250 by 250 pixels · May-Grünwald-Giemsa stain · bone marrow smear.
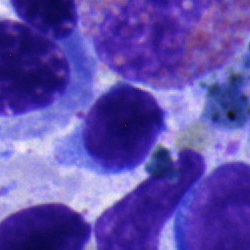

The cell shown is a lymphocyte.